Bone marrow smear. MGG-stained. 250 by 250 pixels
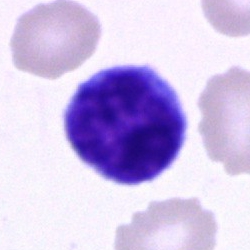
Showing a lymphocyte.